Pappenheim-stained; bone marrow aspirate smear: 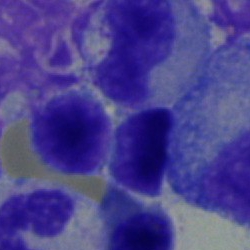Q: What cell is this?
A: It is a lymphocyte.